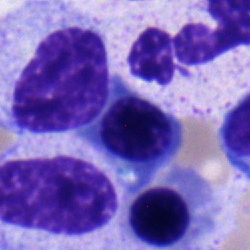 Morphological class — nucleated red cell.